Bone marrow smear; field centered on one cell — 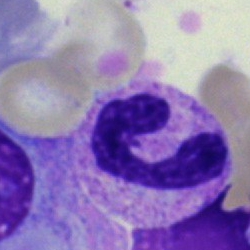The classification is neutrophil (segmented).